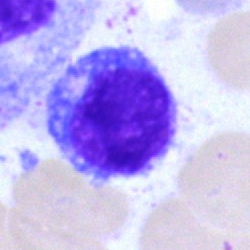
Cell type = lymphocyte.